Single-cell crop; bone marrow smear:
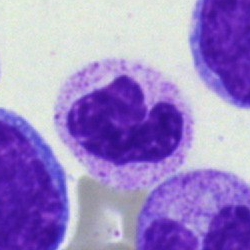 Morphology — polymorphonuclear neutrophil.